Bone marrow smear; 250 by 250 pixels:
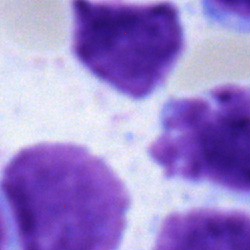
The cell shown is a lymphocyte.